Cropped around one cell. Bone marrow aspirate smear. MGG-stained — 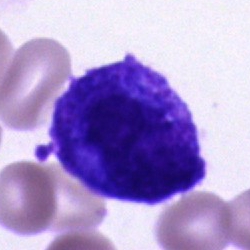

Cell: unidentifiable cell.